Bone marrow smear: 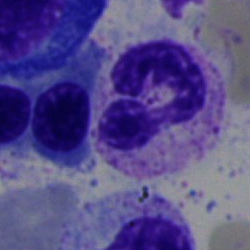
Morphological class — segmented neutrophil.